Bone marrow aspirate smear — 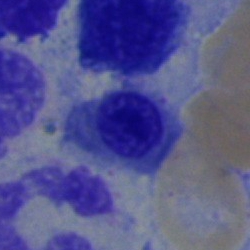 Morphological class = nucleated red cell.